Field centered on one cell · bone marrow aspirate smear:
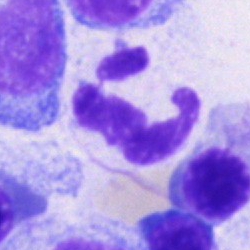

Showing a polymorphonuclear neutrophil.